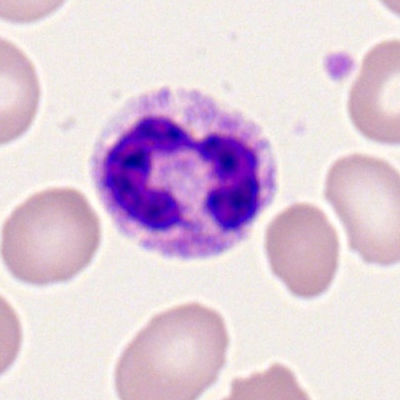

Q: What type of cell is this?
A: Polymorphonuclear neutrophil.